Image size 250×250 · bone marrow aspirate smear — 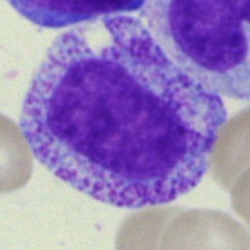Morphology consistent with a myelocyte.